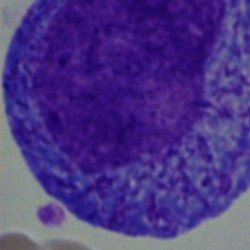Impression → promyelocyte.